Bone marrow aspirate smear. 40× objective, oil immersion. Field centered on one cell.
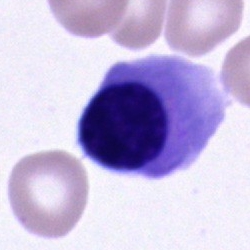
Impression → nucleated red cell.